Bone marrow aspirate smear.
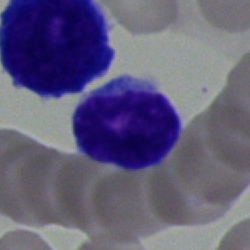 Classification = lymphocyte.